Bone marrow aspirate smear
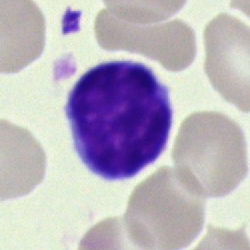

Classification: lymphocyte.